Bone marrow aspirate smear — 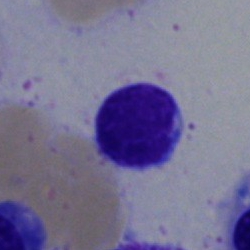Cell at the center identified as a lymphocyte.